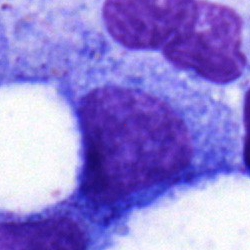Q: What is shown here?
A: It is a promyelocyte.